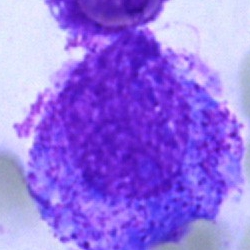
Morphology — progranulocyte.